Bone marrow smear · brightfield, 40× oil-immersion objective · 250×250 — 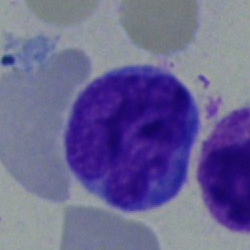 Showing a blast.